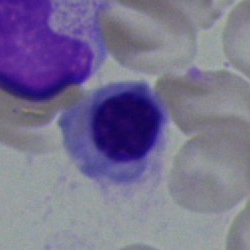 The classification is erythroblast.